Bone marrow aspirate smear · cropped around one cell
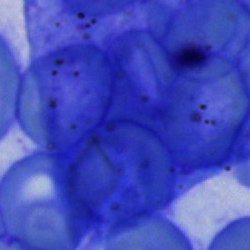Morphology — unidentifiable cell.